Bone marrow aspirate smear:
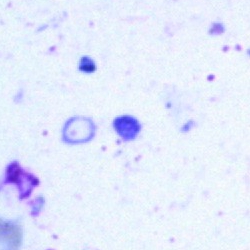

Classification — artefact.